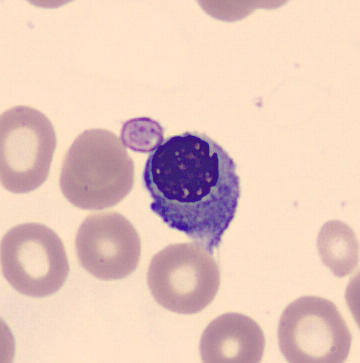

The morphological class is normoblast.